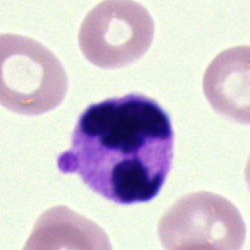
Specimen: bone marrow smear.
Cell: neutrophil (segmented).
Lineage: myeloid.